Bone marrow aspirate smear; 250 by 250 pixels:
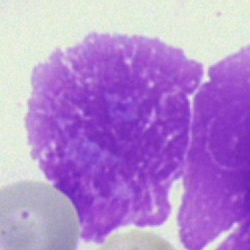
Q: What is shown here?
A: Artefact.